Bone marrow smear
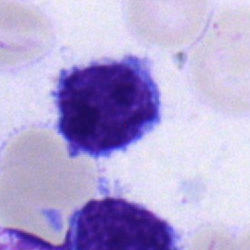 Specimen: bone marrow smear.
Cell type: lymphocyte.